Bone marrow aspirate smear — 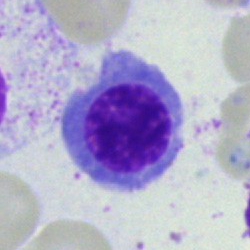 Morphology — nucleated red cell.